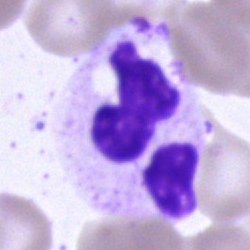Morphological class = segmented neutrophil.